Bone marrow aspirate smear
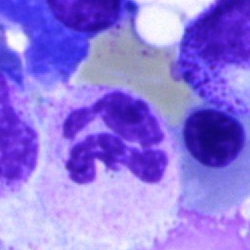 Q: What type of cell is this?
A: A segmented neutrophil.